Bone marrow smear:
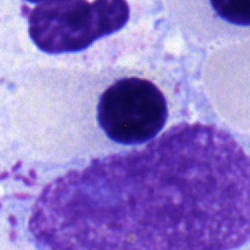 An erythroblast.